Cell of interest centered in the field. Bone marrow aspirate smear — 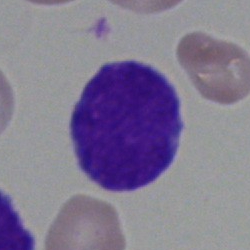
Q: What type of cell is this?
A: Lymphocyte.